Bone marrow smear
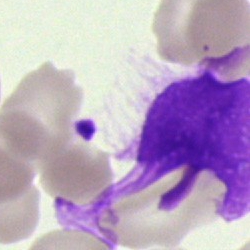The classification is artifact.